Bone marrow smear
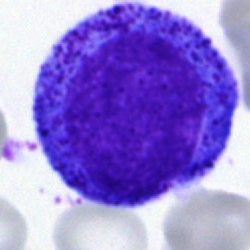 Cell type: progranulocyte.